Bone marrow aspirate smear · 250×250:
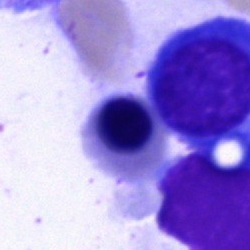
Erythroblast.